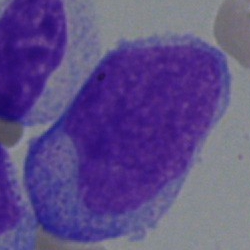 Cell type: blast cell.